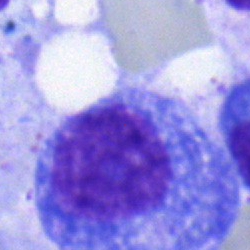

Promyelocyte.